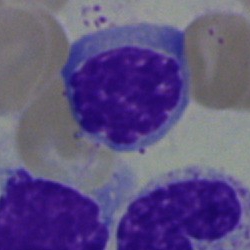 This is a nucleated red cell.